Peripheral blood smear. Cell of interest centered in the field — 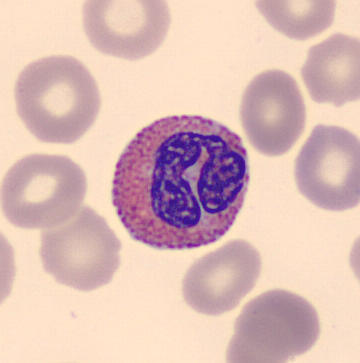
Q: What type of cell is this?
A: Eosinophil.